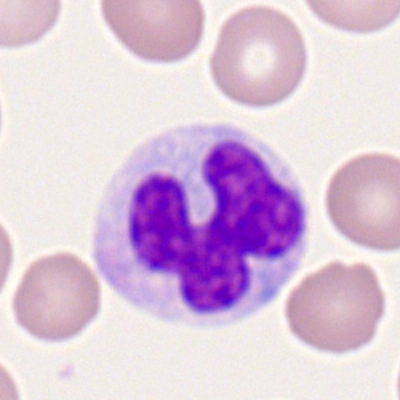Q: What cell is this?
A: This is a monocyte.